Bone marrow smear:
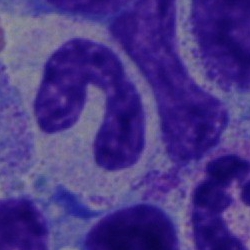

The classification is band-form neutrophil.